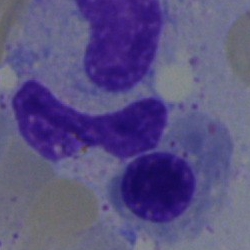

Bone marrow aspirate smear, cell at the center — nucleated red cell.